Bone marrow aspirate smear; single-cell crop; 250×250.
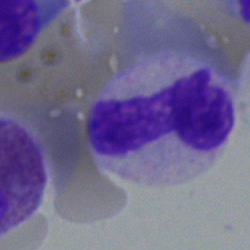 Cell at the center identified as a band neutrophil.